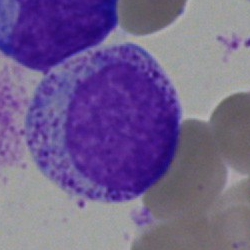
Morphological class: myelocyte.